Bone marrow smear.
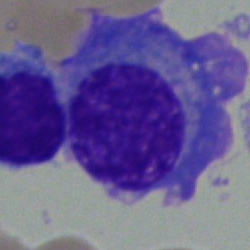Morphological class — plasma cell.